Bone marrow aspirate smear · 250×250 px.
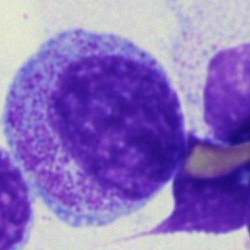 A myelocyte.